Peripheral blood smear. Single-cell crop. CellaVision DM96 digital cell image: 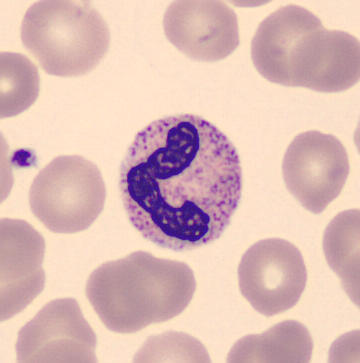Classification = band neutrophil.